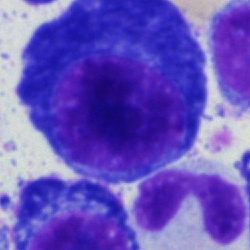

The cell type is plasmacyte.